Bone marrow aspirate smear: 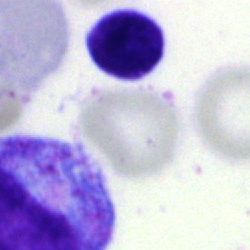The cell shown is a progranulocyte.